Bone marrow smear.
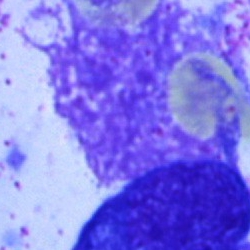Cell type = artifact.